250×250 px. Bone marrow smear.
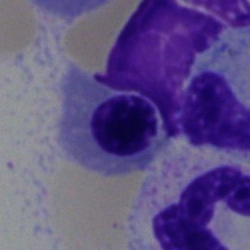 Showing a nucleated red cell.